Bone marrow smear.
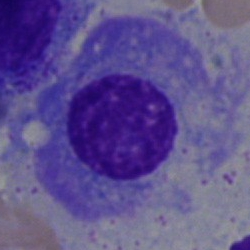 The cell type is plasmacyte.